Bone marrow smear — 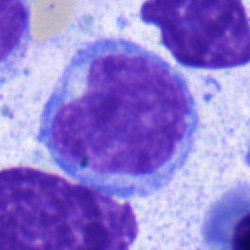

Showing a blast.